Bone marrow aspirate smear.
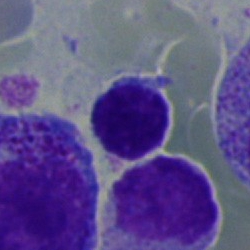 Morphology consistent with a lymphocyte.